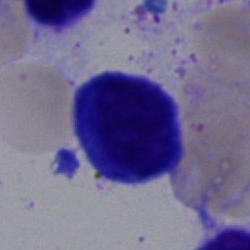
Morphology → lymphocyte.